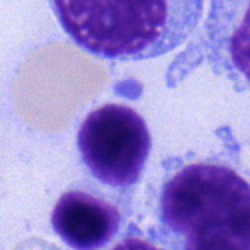 Morphology — lymphocyte.